Bone marrow smear
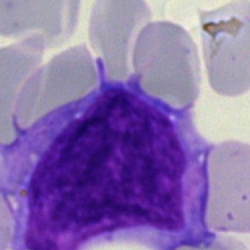

Cell: monocyte.